Cell of interest centered in the field; bone marrow smear
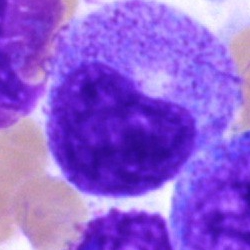

Specimen: bone marrow smear.
Morphological class: promyelocyte.
Lineage: myeloid.